Bone marrow smear
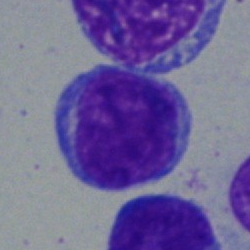The classification is blast.